Bone marrow aspirate smear; May-Grünwald-Giemsa/Pappenheim stain; cell of interest centered in the field.
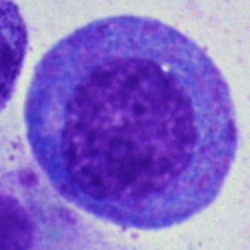Showing a progranulocyte.